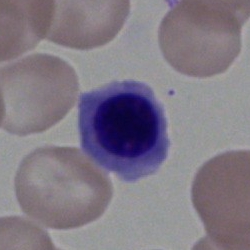
Bone marrow aspirate smear, cell at the center — nucleated red blood cell.